Bone marrow smear
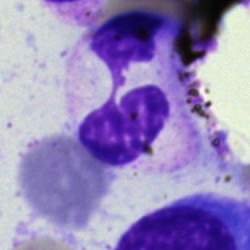The cell type is polymorphonuclear neutrophil.